Cell of interest centered in the field · bone marrow aspirate smear: 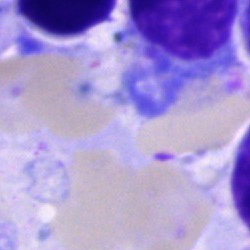This is an artifact.